Bone marrow smear
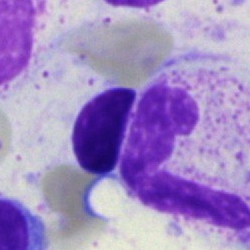Impression — neutrophil (band).